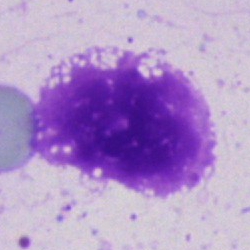Classification = artefact.